Bone marrow smear:
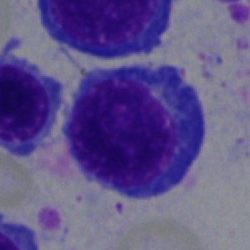 A nucleated red cell.